Bone marrow smear:
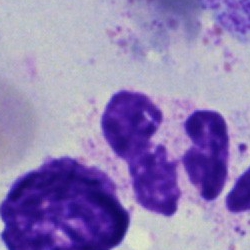 Impression → polymorphonuclear neutrophil.